250×250; bone marrow smear:
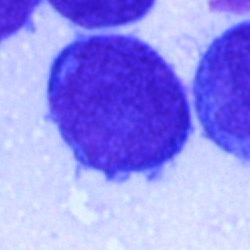Cell type — blast.